Peripheral blood smear · cell of interest centered in the field: 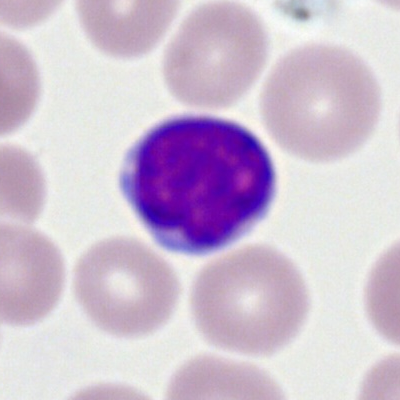Cell at the center identified as a lymphocyte.